250×250 px. Bone marrow aspirate smear. Pappenheim-stained — 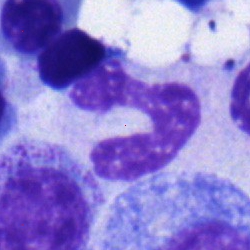
Cell = neutrophil (band).